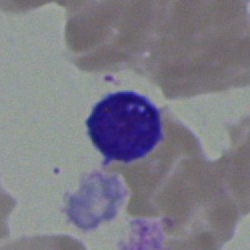
Q: What is the morphological classification of this cell?
A: A lymphocyte.